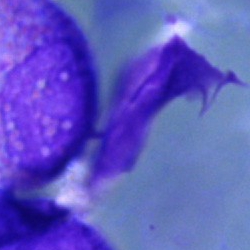The cell is artifact.